Bone marrow smear
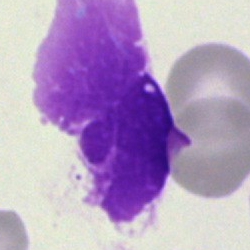 {"cell_type": "artifact"}